Cell of interest centered in the field · image size 250×250 · bone marrow smear
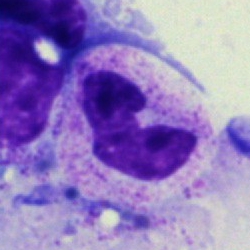
Morphological class = segmented neutrophil.